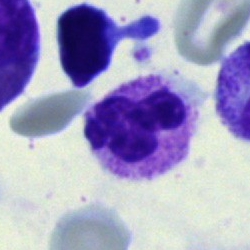
Q: Which cell type is shown here?
A: Segmented neutrophil.